250 by 250 pixels · bone marrow aspirate smear.
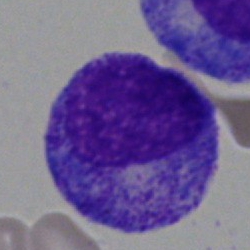The cell type is promyelocyte.